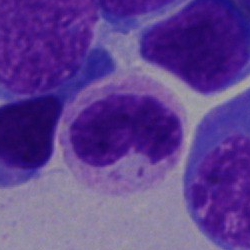

The classification is segmented neutrophil.